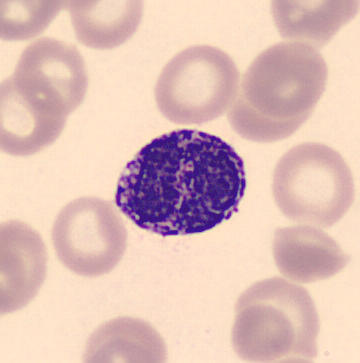

Image: Peripheral blood smear. Cropped around one cell.
Classification — basophil.